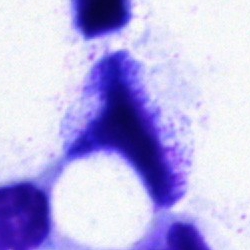

Specimen: bone marrow aspirate smear.
Morphological class: artefact.